Brightfield, 40× oil-immersion objective. Bone marrow smear.
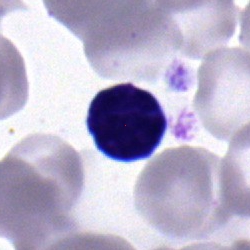

Morphological class = lymphocyte.